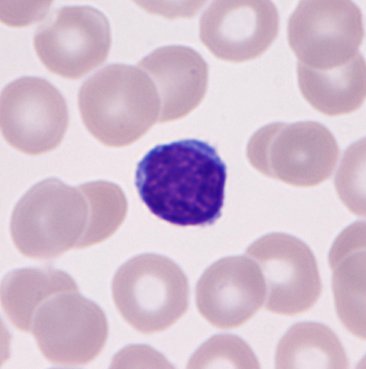 Identified as a lymphocyte.
Image: Peripheral blood film.